Bone marrow smear. Pappenheim-stained
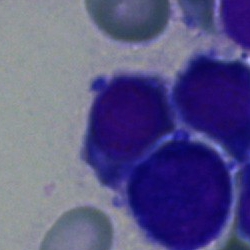The morphological class is lymphocyte.